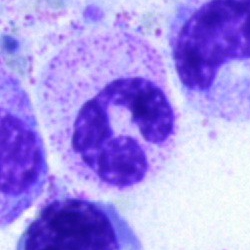 Specimen: bone marrow aspirate smear.
Cell: polymorphonuclear neutrophil.